Bone marrow aspirate smear
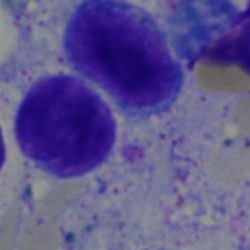 {"cell_type": "lymphocyte"}